Bone marrow smear.
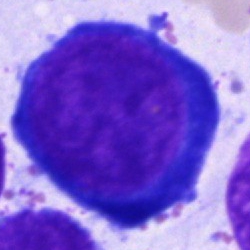Impression → proerythroblast.